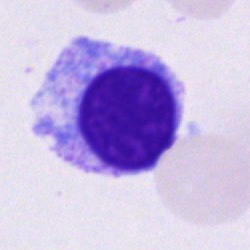Single-cell crop from a bone marrow smear: unidentifiable cell.